Image size 250×250; bone marrow aspirate smear:
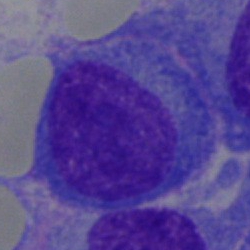
Impression → plasma cell.